Peripheral blood smear:
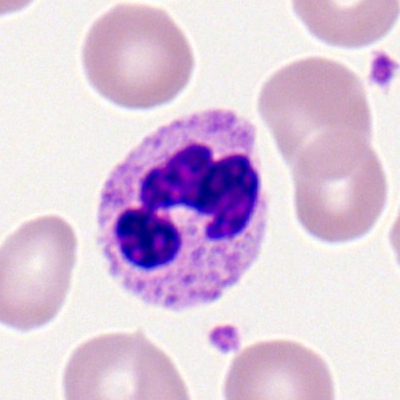

Q: What is shown here?
A: A segmented neutrophil.